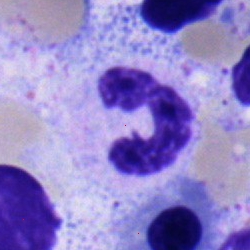 Showing a polymorphonuclear neutrophil.